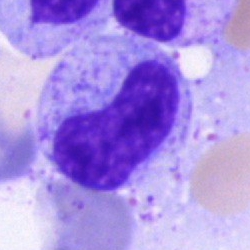
Morphological class: metamyelocyte.